Bone marrow smear · cropped around one cell · May-Grünwald-Giemsa/Pappenheim stain:
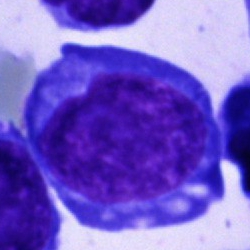
{"cell_type": "blast cell"}